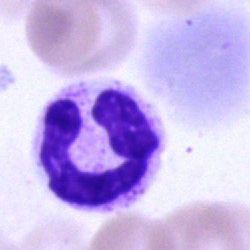 The morphological class is neutrophil (segmented).